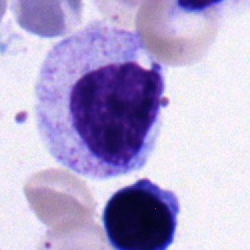{"cell_type": "myelocyte"}